Bone marrow smear · cropped around one cell.
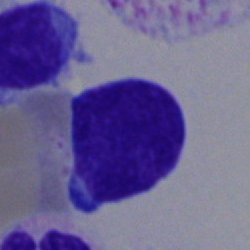
Cell type = lymphocyte.